Bone marrow smear. 40× oil immersion. May-Grünwald-Giemsa stain: 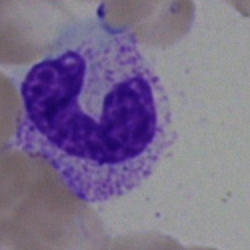
The cell shown is a polymorphonuclear neutrophil.